May-Grünwald-Giemsa stain. Bone marrow aspirate smear: 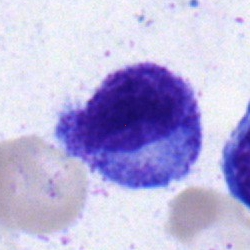Morphological class — myelocyte.